Romanowsky stain; peripheral blood smear.
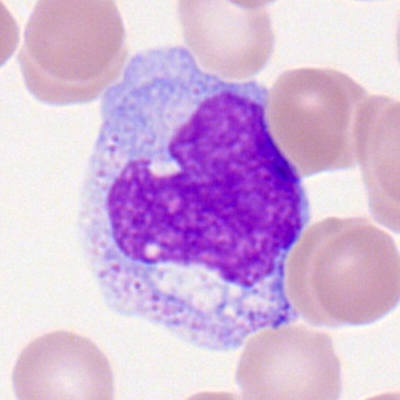Monocyte.